Bone marrow smear; 250×250 px: 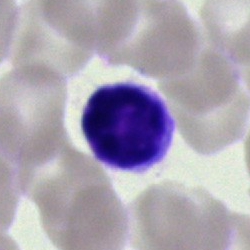Q: What is shown here?
A: A lymphocyte.